Bone marrow aspirate smear: 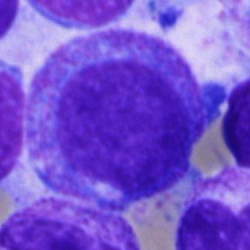 Morphological class: promyelocyte.